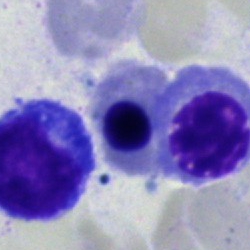
Erythroblast.